May-Grünwald-Giemsa/Pappenheim stain · single-cell crop · bone marrow aspirate smear
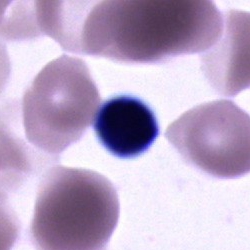

This is an unidentifiable cell.